Bone marrow smear; 40× objective, oil immersion — 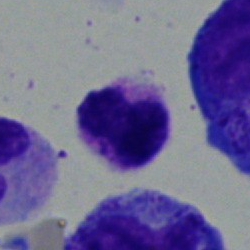
{"cell_type": "segmented neutrophil", "lineage": "myeloid"}